Image size 250×250. Bone marrow smear. Pappenheim-stained:
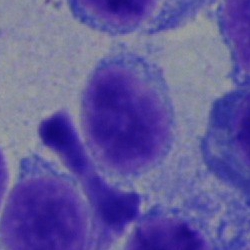
Morphology consistent with a lymphocyte.